Bone marrow aspirate smear. 250×250: 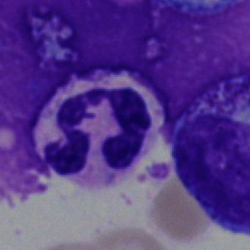Cell type — neutrophil (segmented).